250×250 px. Bone marrow smear. Single-cell crop:
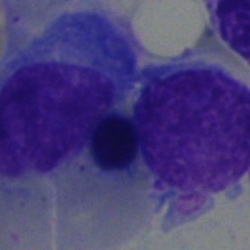 Cell type — normoblast.